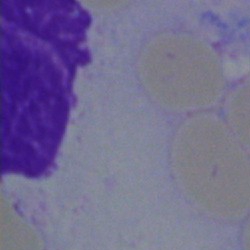 Single-cell crop from a bone marrow smear: artifact.